Bone marrow aspirate smear.
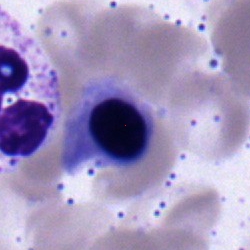

Classification — nucleated red cell.